Bone marrow smear — 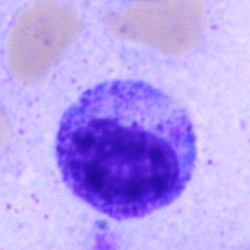Specimen: bone marrow aspirate smear.
Classification: myelocyte.
Lineage: myeloid.